Bone marrow aspirate smear — 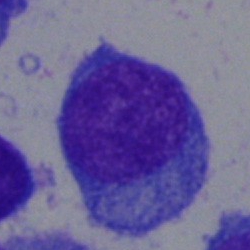
A plasmacyte.